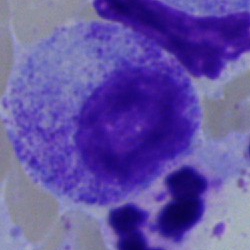
Bone marrow aspirate smear, cell at the center — myelocyte.